250×250 · bone marrow aspirate smear.
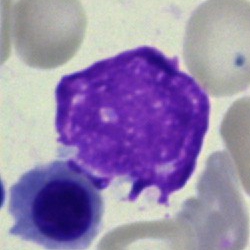Specimen: bone marrow aspirate smear.
Cell: artifact.